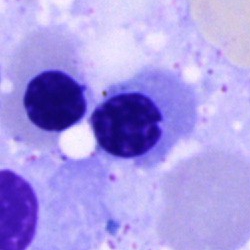
Erythroblast.